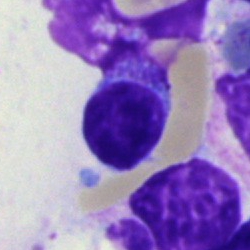

This is a lymphocyte.